Bone marrow smear · brightfield, 40× oil-immersion objective
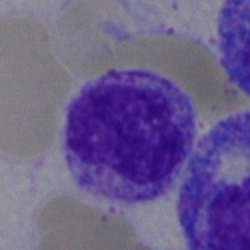 A myelocyte.